Bone marrow aspirate smear; brightfield microscopy, 40× oil immersion; May-Grünwald-Giemsa stain: 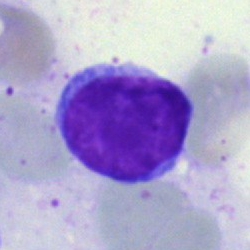Classification = lymphocyte.